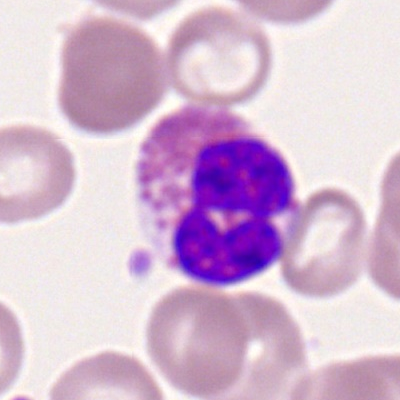 Specimen: peripheral blood smear.
Cell: eosinophilic granulocyte.